Bone marrow aspirate smear: 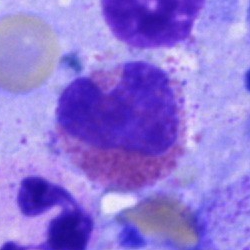Q: What is the morphological classification of this cell?
A: Eosinophil.